40× oil immersion. 250 by 250 pixels. Bone marrow smear: 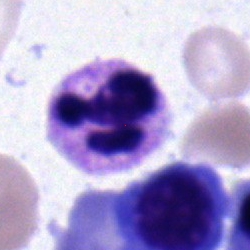

Cell: neutrophil (segmented).